Bone marrow smear.
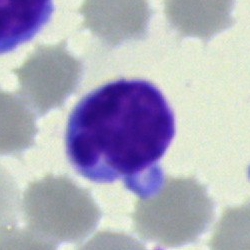 {"cell_type": "lymphocyte", "lineage": "lymphoid"}